Bone marrow aspirate smear · field centered on one cell:
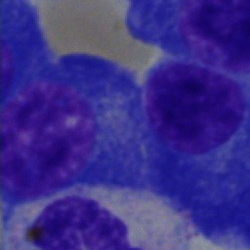

Plasmacyte.